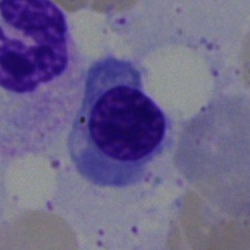

Classification: nucleated red blood cell.